Bone marrow aspirate smear — 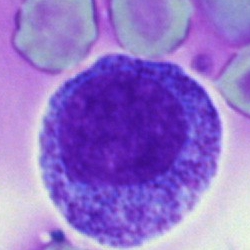

Cell at the center identified as a progranulocyte.